250×250 · 40× oil immersion · bone marrow aspirate smear
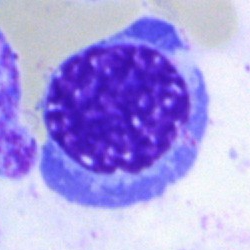

Morphology consistent with a nucleated red blood cell.